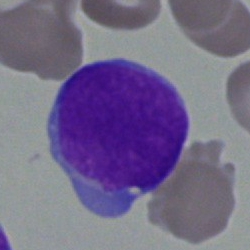 Specimen: bone marrow smear.
Cell type: blast.